Bone marrow aspirate smear. 250×250.
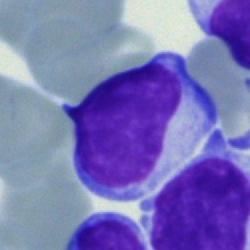Morphology — lymphocyte.